Brightfield, 40× oil-immersion objective. Bone marrow aspirate smear — 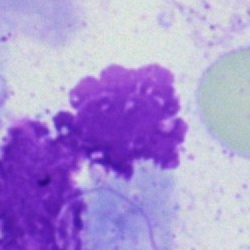
This is an artifact.